Bone marrow aspirate smear:
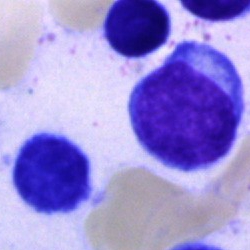
Cell = lymphocyte.